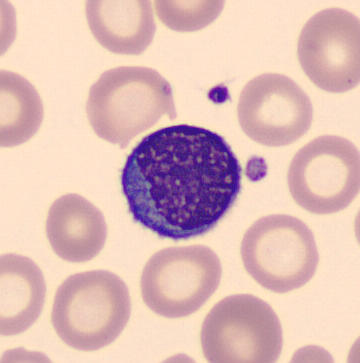Cropped around one cell; May-Grünwald-Giemsa-stained; peripheral blood smear.

Lymphocyte.